Bone marrow smear · brightfield, 40× oil-immersion objective:
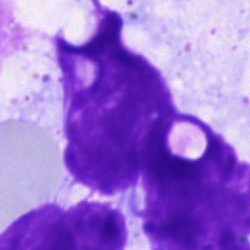Q: What is shown here?
A: It is an artifact.